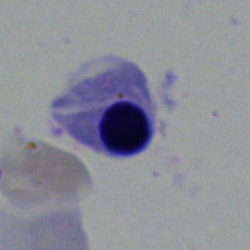Q: Identify the cell.
A: This is a nucleated red blood cell.